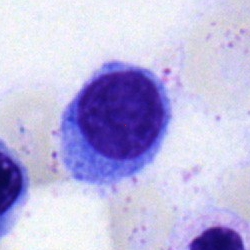Q: What is shown here?
A: It is a lymphocyte.